Bone marrow smear · single-cell crop — 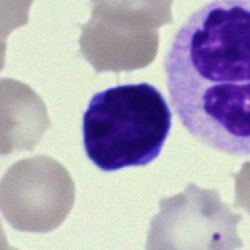Q: Which cell type is shown here?
A: This is a lymphocyte.